Bone marrow smear — 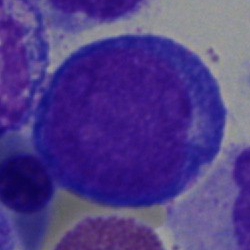

Specimen: bone marrow smear.
Cell: proerythroblast.
Lineage: erythroid.